Bone marrow aspirate smear. 250×250
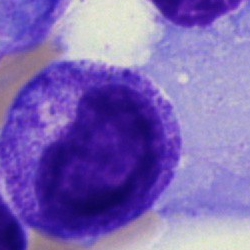
Morphology consistent with a myelocyte.